Brightfield microscopy, 40× oil immersion. Bone marrow aspirate smear:
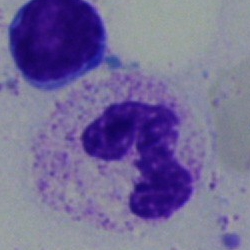Q: What cell is this?
A: This is a segmented neutrophil.